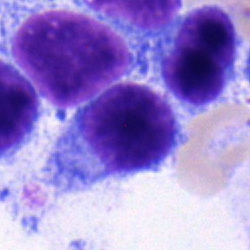

Specimen: bone marrow aspirate smear.
Classification: lymphocyte.